Bone marrow smear: 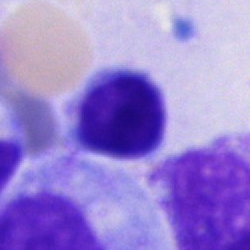 Morphology consistent with a lymphocyte.